40× oil immersion. Bone marrow smear — 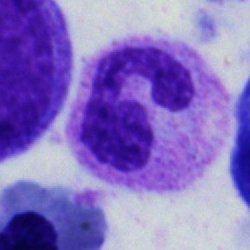

Polymorphonuclear neutrophil.